Bone marrow smear:
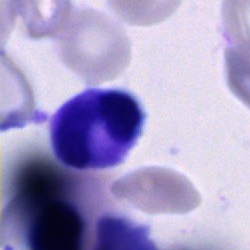Morphology consistent with an artifact.